Cell of interest centered in the field · bone marrow smear: 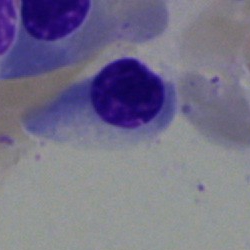

{"cell_type": "nucleated red blood cell", "lineage": "erythroid"}